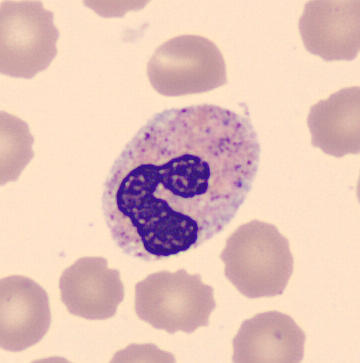 The cell shown is a neutrophil (segmented).
Acquisition: 360×363 px; peripheral blood smear.